Bone marrow aspirate smear.
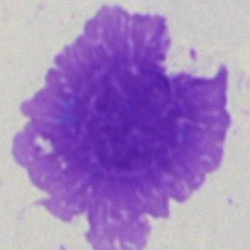

Cell: artefact.